Bone marrow smear — 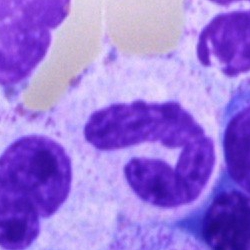

Specimen: bone marrow aspirate smear.
Classification: stab cell.